Peripheral blood smear · cell of interest centered in the field · 100× objective, oil immersion: 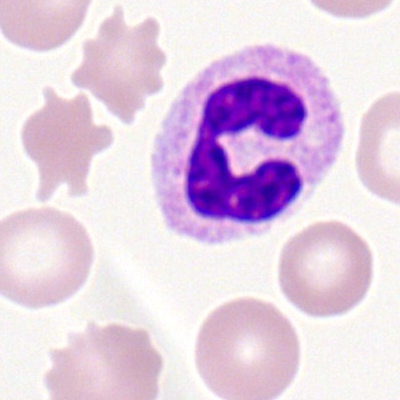
Specimen: peripheral blood smear.
Morphological class: polymorphonuclear neutrophil.
Lineage: myeloid.